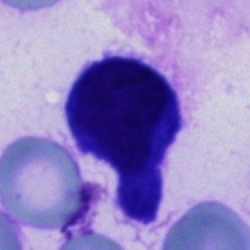

Q: What is the morphological classification of this cell?
A: This is an unidentifiable cell.